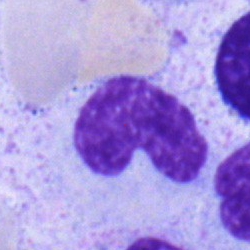

Cell type = stab cell.